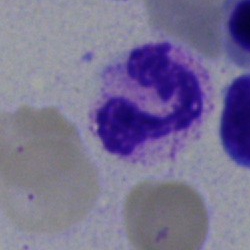 Specimen: bone marrow smear.
Cell type: polymorphonuclear neutrophil.